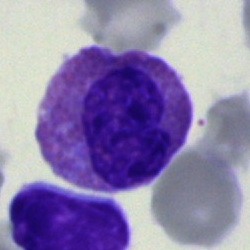
Cell type = eosinophilic granulocyte.